Brightfield, 40× oil-immersion objective · 250×250 · bone marrow smear — 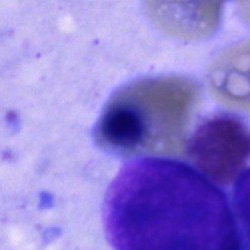 Cell — artifact.